Bone marrow aspirate smear: 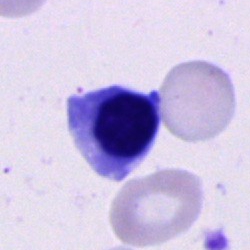

Morphology → unidentifiable cell.